Bone marrow smear; 40× objective, oil immersion.
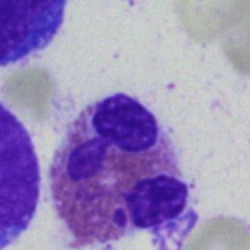 Cell = eosinophil.